Bone marrow smear — 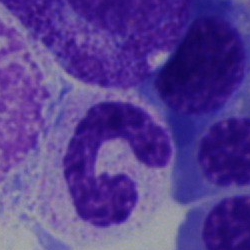{"cell_type": "neutrophil (segmented)"}